MGG-stained; 250×250; bone marrow smear
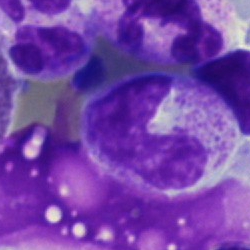 The morphological class is neutrophil (band).